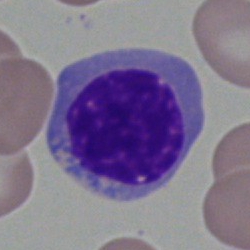
A nucleated red cell on a bone marrow smear.